Bone marrow aspirate smear: 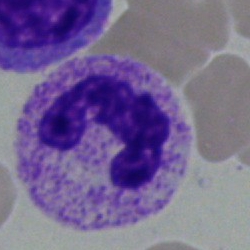 The cell shown is a segmented neutrophil.